Bone marrow smear:
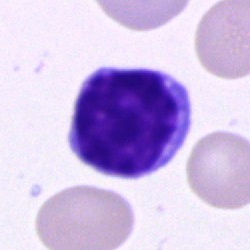Morphology → lymphocyte.